Bone marrow smear · brightfield, 40× oil-immersion objective · cropped around one cell — 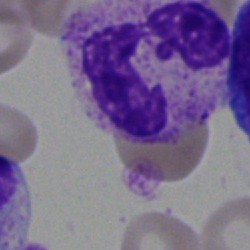
Morphology → neutrophil (segmented).